Bone marrow smear:
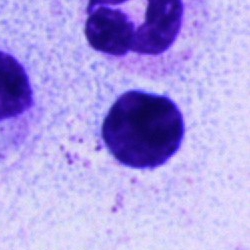
Morphological class: lymphocyte.